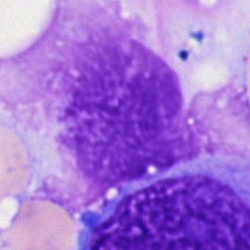

Specimen: bone marrow smear.
Cell type: artefact.